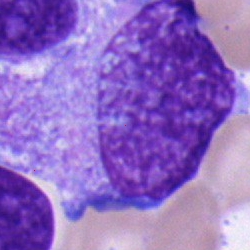

Single-cell crop from a bone marrow smear: progranulocyte.